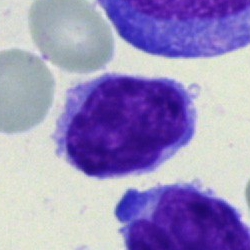Q: Which cell type is shown here?
A: Lymphocyte.